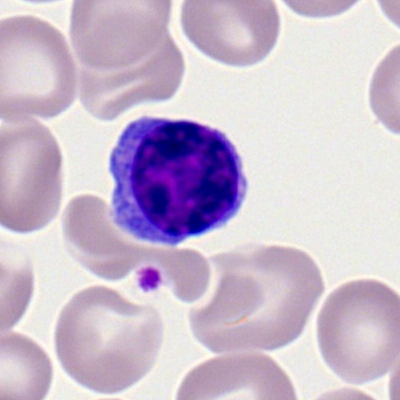 Peripheral blood film, cell at the center — typical lymphocyte.